Bone marrow aspirate smear — 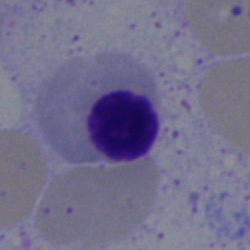

Q: Identify the cell.
A: Erythroblast.